Brightfield microscopy, 40× oil immersion · bone marrow aspirate smear — 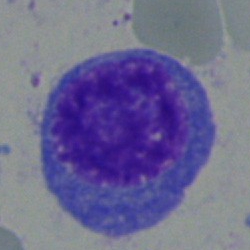 Q: What is shown here?
A: A plasmacyte.